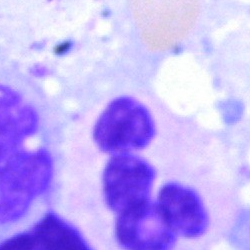Q: What is the morphological classification of this cell?
A: This is a polymorphonuclear neutrophil.